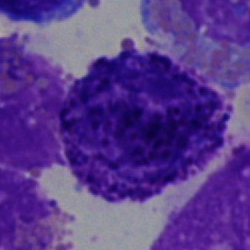Q: What is shown here?
A: This is a basophilic granulocyte.